Bone marrow aspirate smear — 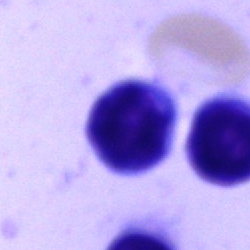

Lymphocyte.